Peripheral blood smear — 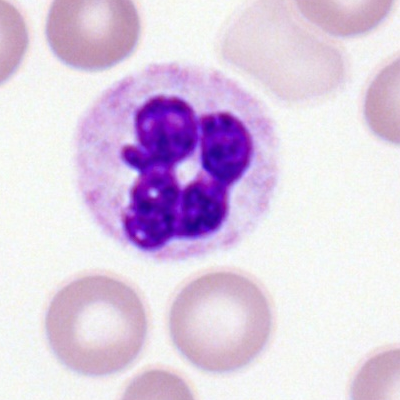 Morphology — polymorphonuclear neutrophil.